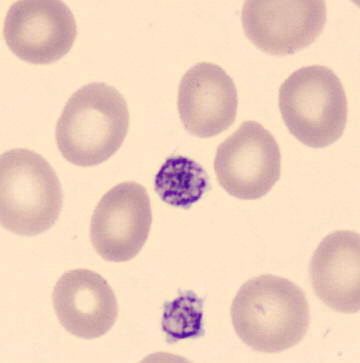
Morphology consistent with a platelet (thrombocyte).